Bone marrow smear:
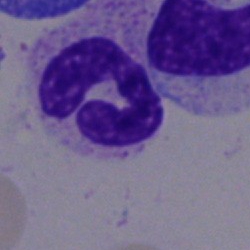 Morphological class = segmented neutrophil.